Cropped around one cell · 250×250 · bone marrow smear:
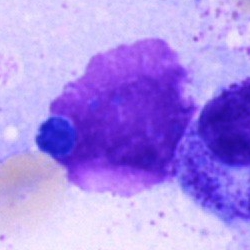
This is an artifact.